Bone marrow aspirate smear; brightfield microscopy, 40× oil immersion:
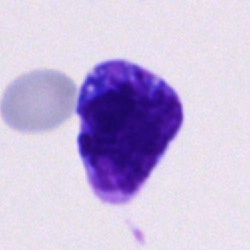 Showing a blast.